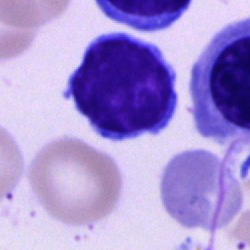 Q: What is the morphological classification of this cell?
A: This is a lymphocyte.